Brightfield, 40× oil-immersion objective · bone marrow smear:
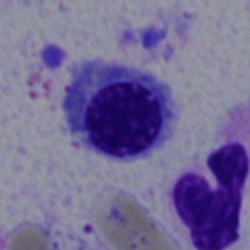

Cell type = nucleated red blood cell.